Image size 250×250; bone marrow aspirate smear.
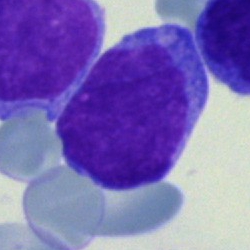

The cell shown is a blast.